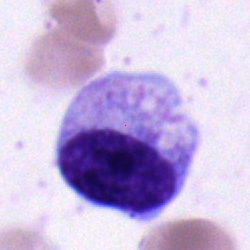

Specimen: bone marrow smear.
Morphological class: myelocyte.